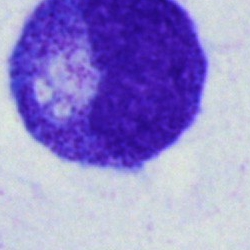 Morphological class — promyelocyte.